Bone marrow smear:
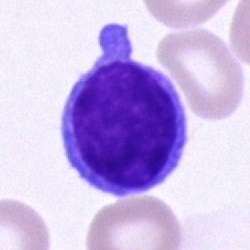 Impression → lymphocyte.